Brightfield microscopy, 40× oil immersion · bone marrow smear: 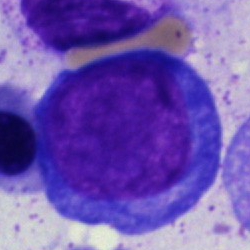Morphology — pronormoblast.